Peripheral blood smear. Romanowsky stain:
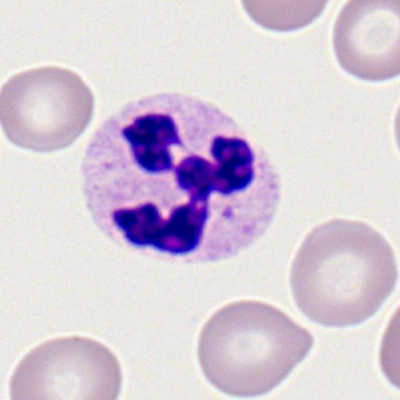

Polymorphonuclear neutrophil.